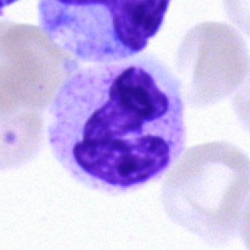

Morphology — segmented neutrophil.